Cropped around one cell; bone marrow aspirate smear.
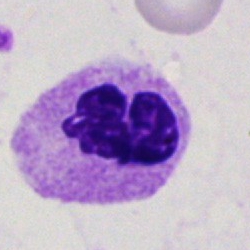Specimen: bone marrow aspirate smear.
Morphological class: neutrophil (segmented).